Bone marrow smear · Pappenheim-stained
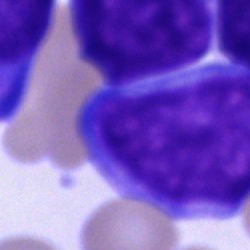 Specimen: bone marrow smear.
Cell: blast.